Bone marrow smear
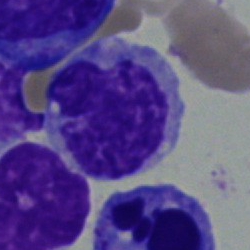
The cell shown is a monocyte.